Bone marrow aspirate smear.
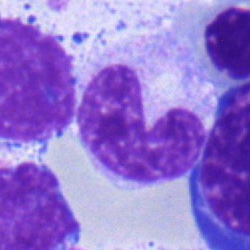
Classification = stab cell.